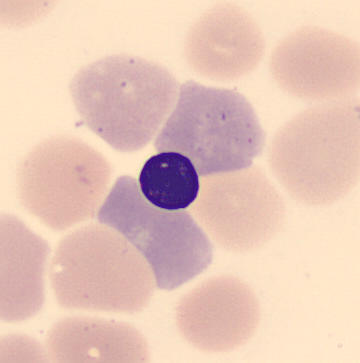 Morphological class = normoblast.

Image: Peripheral blood film.